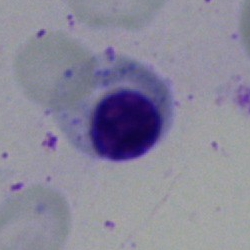

Specimen: bone marrow smear.
Cell: normoblast.